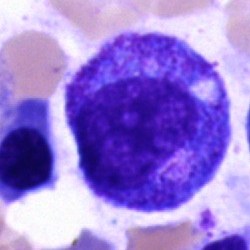 Impression → promyelocyte.